Bone marrow aspirate smear.
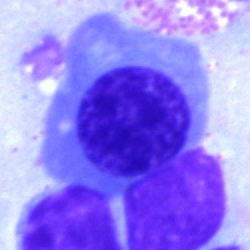
Showing a normoblast.